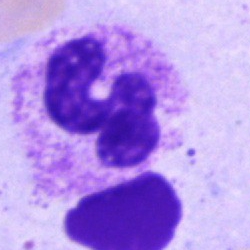 The cell type is segmented neutrophil.